Bone marrow smear
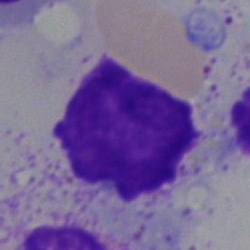 Q: What is shown here?
A: This is an artifact.